Image size 250×250 · bone marrow smear:
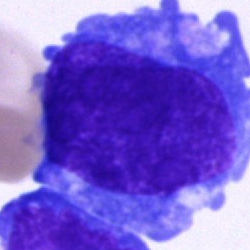{"cell_type": "blast"}